Bone marrow smear — 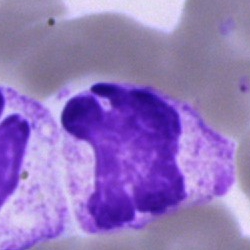

This is a segmented neutrophil.